Pappenheim-stained · bone marrow aspirate smear: 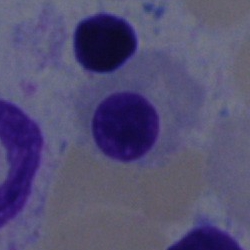A normoblast.